250×250 px · bone marrow aspirate smear — 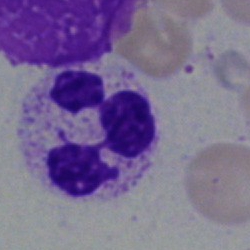

Specimen: bone marrow aspirate smear.
Cell type: segmented neutrophil.
Lineage: myeloid.